Bone marrow aspirate smear · cropped around one cell
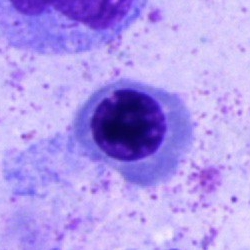 Showing a normoblast.